May-Grünwald-Giemsa stain. Bone marrow aspirate smear.
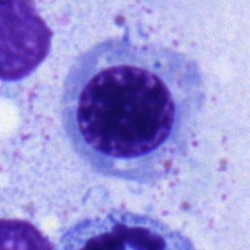
Morphology → normoblast.